Bone marrow smear; 250×250 px; single-cell crop.
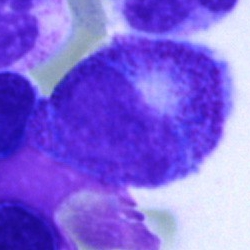
Cell at the center identified as a promyelocyte.